Pappenheim-stained; bone marrow smear.
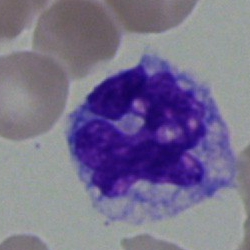
Morphology consistent with a monocyte.